Bone marrow aspirate smear · May-Grünwald-Giemsa/Pappenheim stain: 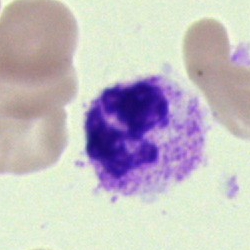 {"cell_type": "polymorphonuclear neutrophil", "lineage": "myeloid"}